Bone marrow smear. Brightfield microscopy, 40× oil immersion:
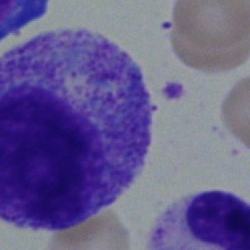Q: Identify the cell.
A: It is a myelocyte.